Bone marrow aspirate smear — 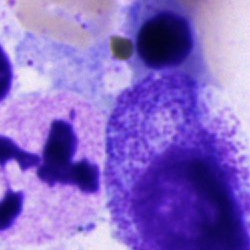 Morphology consistent with a progranulocyte.